Bone marrow aspirate smear:
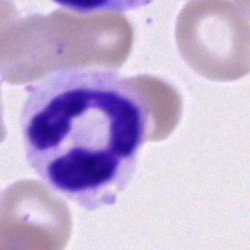

Cell type — neutrophil (segmented).